Peripheral blood smear
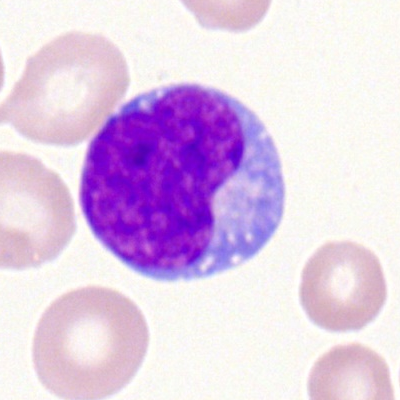 Myeloid blast.